Peripheral blood smear. 100× oil immersion, 14.14 px/µm:
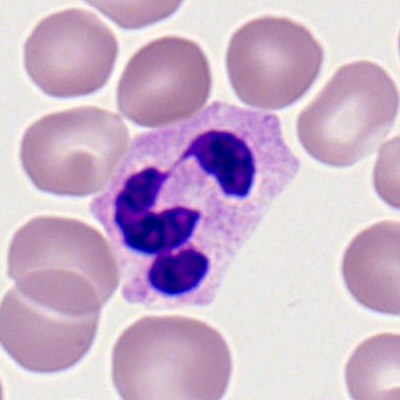

Morphology consistent with a neutrophil (segmented).